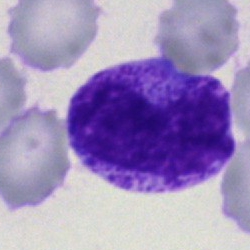 Specimen: bone marrow smear.
Classification: myelocyte.
Lineage: myeloid.